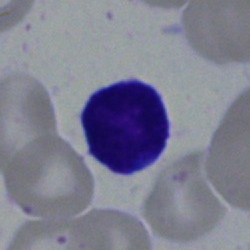
The cell type is lymphocyte.